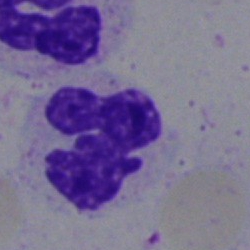 Cell = polymorphonuclear neutrophil.